Bone marrow smear: 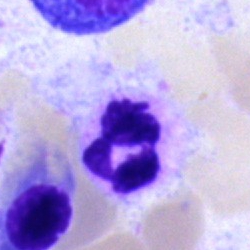Morphological class: neutrophil (segmented).